Bone marrow aspirate smear — 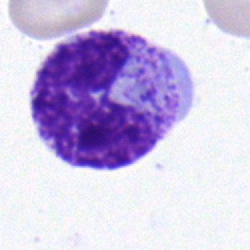Morphology consistent with a metamyelocyte.